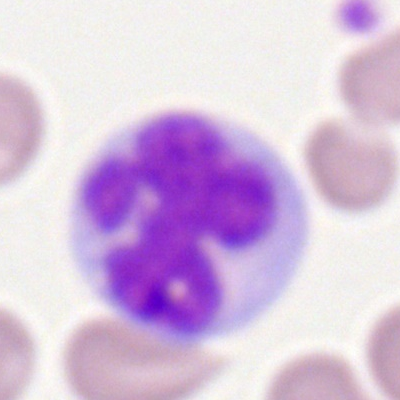
Impression → monocyte.